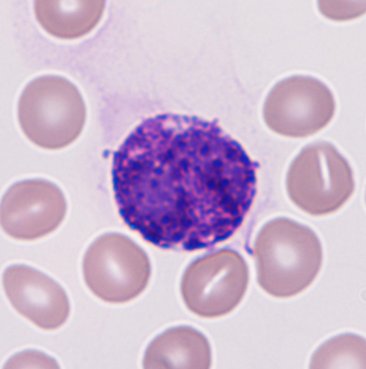

Acquisition: Peripheral blood film; MGG-stained.
Morphological class = basophil.